May-Grünwald-Giemsa stain; 250×250; bone marrow aspirate smear.
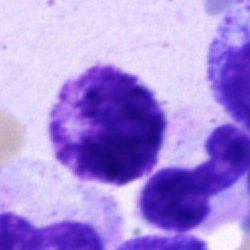 Q: What type of cell is this?
A: Basophilic granulocyte.